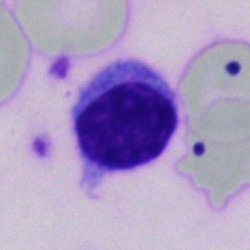 A lymphocyte on a bone marrow smear.